Bone marrow aspirate smear.
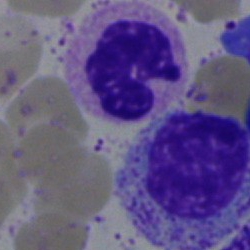
Q: What cell is this?
A: A neutrophil (segmented).